Peripheral blood film; Romanowsky-stained; single-cell crop — 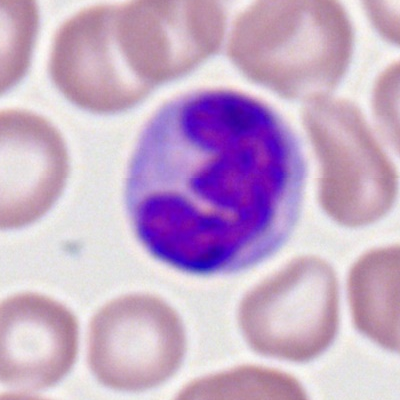

Classification = monocyte.